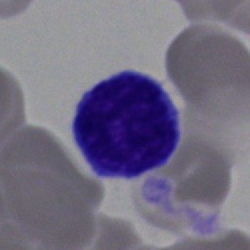 Q: Which cell type is shown here?
A: A lymphocyte.